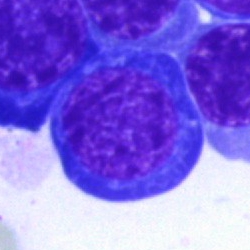Single-cell crop from a bone marrow smear: nucleated red blood cell.